Bone marrow smear — 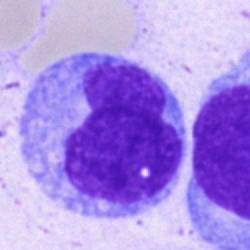Q: What cell is this?
A: It is a monocyte.